Bone marrow smear
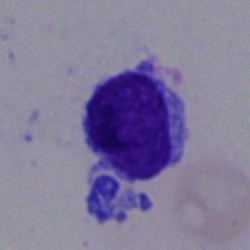 Q: What is the morphological classification of this cell?
A: Lymphocyte.